Bone marrow aspirate smear.
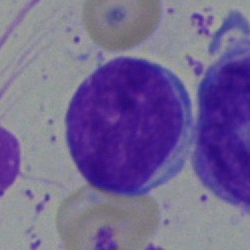 Q: Identify the cell.
A: A blast cell.